Bone marrow smear. May-Grünwald-Giemsa/Pappenheim stain
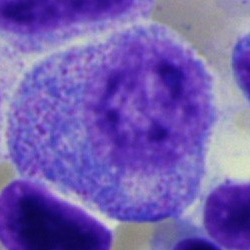The classification is promyelocyte.